Peripheral blood film.
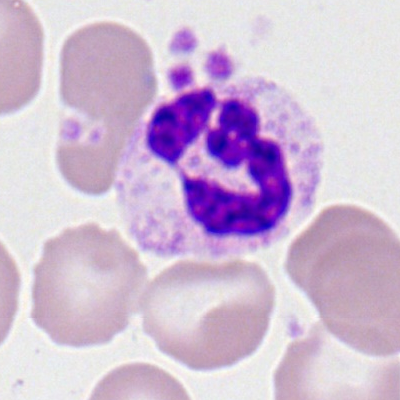
Specimen: peripheral blood smear.
Cell: neutrophil (segmented).